Bone marrow aspirate smear — 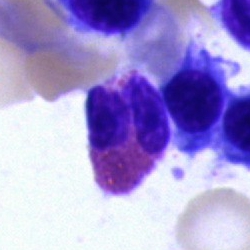

Cell = eosinophilic granulocyte.